Bone marrow aspirate smear.
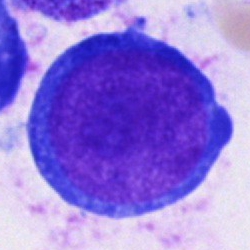 The morphological class is pronormoblast.